Bone marrow smear — 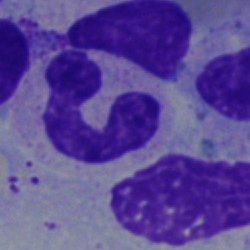
Morphology consistent with a band neutrophil.